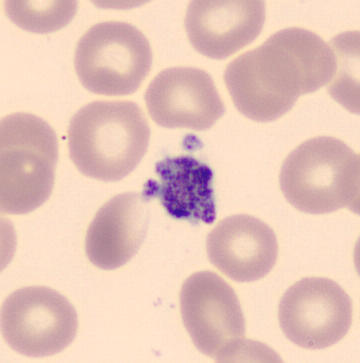
This is a thrombocyte.

Peripheral blood smear.